Bone marrow aspirate smear.
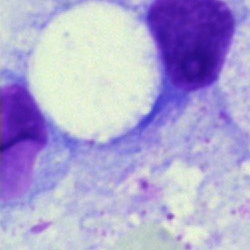

Morphology consistent with an artifact.